Bone marrow smear · single-cell crop · MGG-stained:
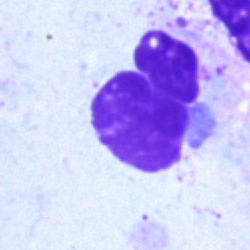 Impression → artifact.